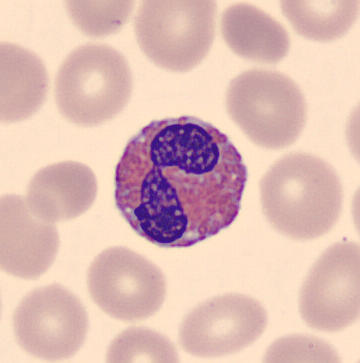 Q: What is the morphological classification of this cell?
A: An eosinophilic granulocyte.